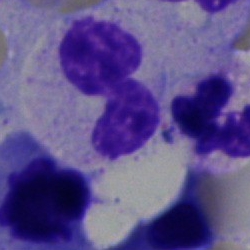
A polymorphonuclear neutrophil.